250×250 px; field centered on one cell; bone marrow smear: 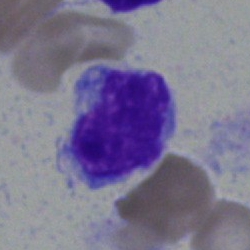Lymphocyte.